May-Grünwald-Giemsa/Pappenheim stain; field centered on one cell; bone marrow aspirate smear.
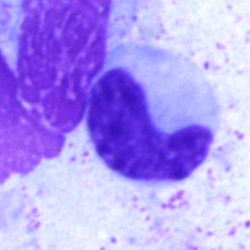 Q: What type of cell is this?
A: Stab cell.